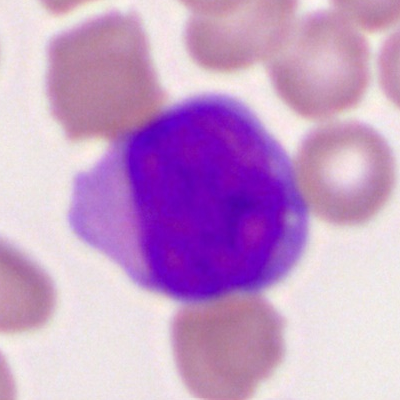 Cell at the center identified as a myeloid blast.